Peripheral blood smear; brightfield, 100× oil-immersion objective
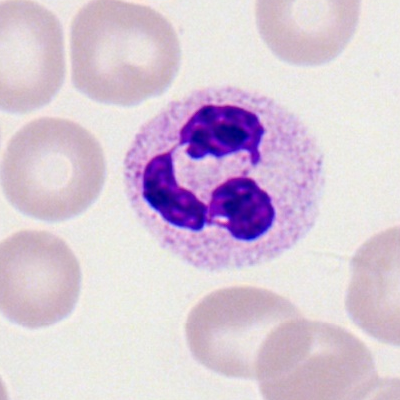This is a neutrophil (segmented).